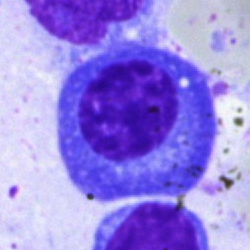 Plasma cell.